Bone marrow aspirate smear
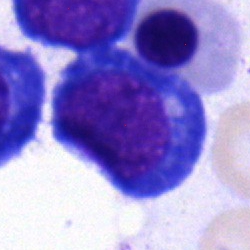 This is a proerythroblast.